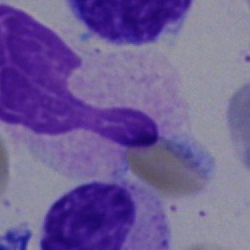

Cell type = artifact.